Bone marrow smear.
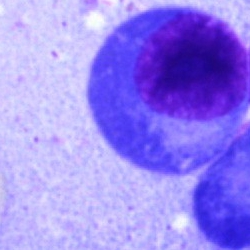
Morphology consistent with a plasmacyte.